Bone marrow aspirate smear — 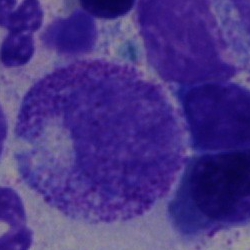
Q: What cell is this?
A: It is a myelocyte.